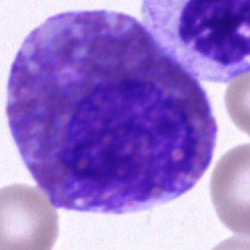
Q: Identify the cell.
A: It is an eosinophilic granulocyte.